Brightfield microscopy, 40× oil immersion · bone marrow aspirate smear · Pappenheim-stained — 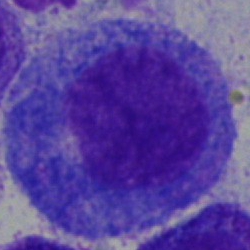

Q: What type of cell is this?
A: This is a progranulocyte.